Bone marrow smear; 40× objective, oil immersion
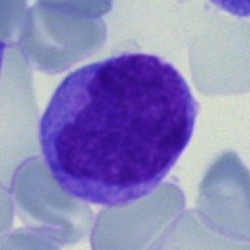 Specimen: bone marrow smear.
Cell: blast cell.